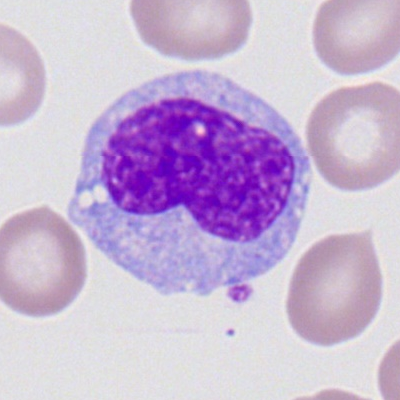

Morphology → monocyte.